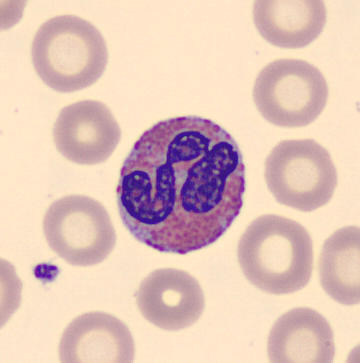 Peripheral blood smear showing an eosinophilic granulocyte.